Bone marrow smear:
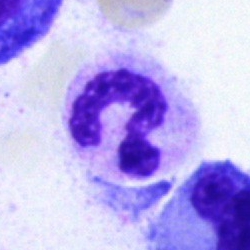
Impression → polymorphonuclear neutrophil.